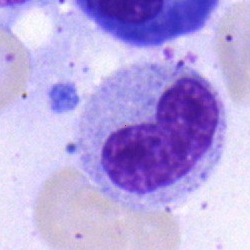
Cell type = metamyelocyte.